Bone marrow smear; cropped around one cell:
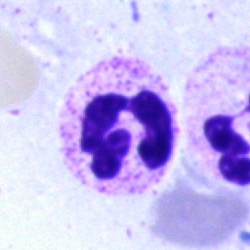

Morphological class: neutrophil (segmented).